Peripheral blood smear; CellaVision DM96 digital cell image: 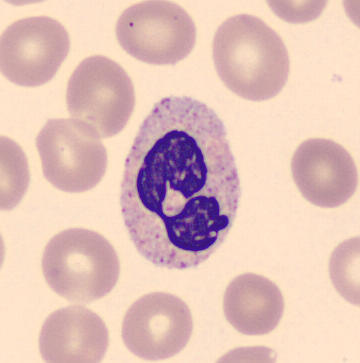 Cell at the center identified as a neutrophil (segmented).